Bone marrow smear: 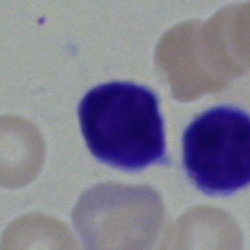

Impression — lymphocyte.